Bone marrow smear · single-cell crop:
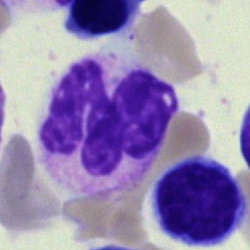 Cell at the center identified as a segmented neutrophil.